Bone marrow aspirate smear — 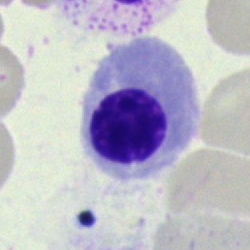
Normoblast.